Bone marrow smear.
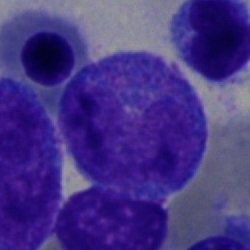
Showing an unidentifiable cell.